250×250 px; bone marrow smear.
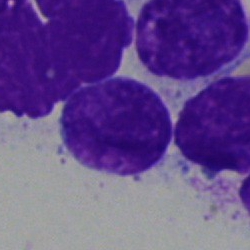
Morphological class: artifact.